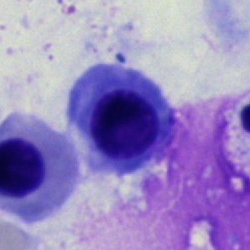 Single-cell crop from a bone marrow smear: nucleated red blood cell.